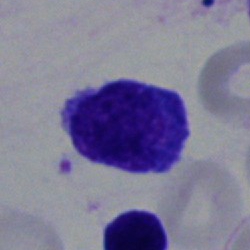

A lymphocyte on a bone marrow smear.